Bone marrow aspirate smear · brightfield, 40× oil-immersion objective.
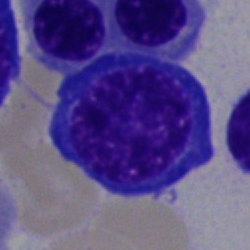 Specimen: bone marrow smear.
Cell: nucleated red blood cell.
Lineage: erythroid.